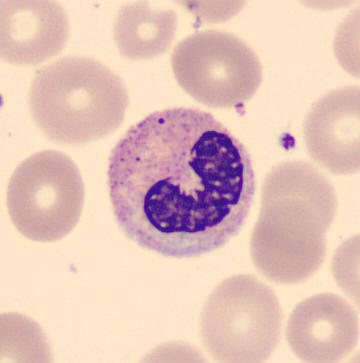Cell type = stab cell.